Bone marrow aspirate smear. 250×250 px — 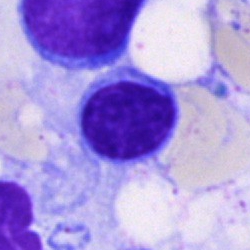

Q: What is shown here?
A: Lymphocyte.